Image size 250×250 · bone marrow smear · brightfield, 40× oil-immersion objective
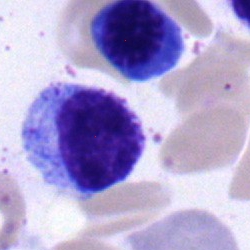Morphological class: erythroblast.